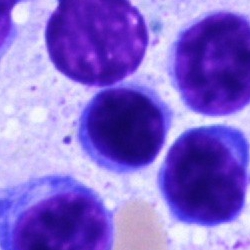Morphological class = lymphocyte.